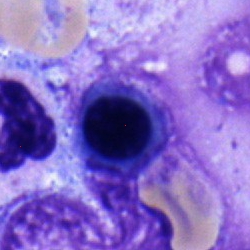
Specimen: bone marrow aspirate smear.
Classification: nucleated red blood cell.
Lineage: erythroid.